Bone marrow smear
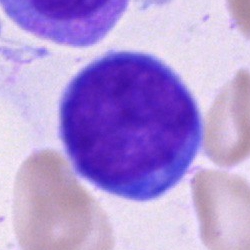

Q: Which cell type is shown here?
A: It is a blast.